Bone marrow aspirate smear · image size 250×250 — 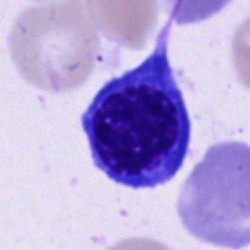

Morphology consistent with a nucleated red cell.